250 by 250 pixels. Bone marrow aspirate smear:
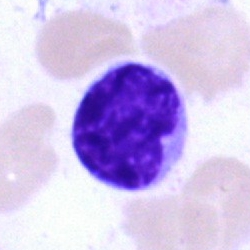Q: What cell is this?
A: Lymphocyte.